40× objective, oil immersion. Bone marrow aspirate smear: 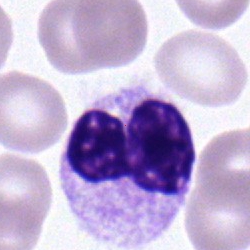

Q: What is shown here?
A: A neutrophil (segmented).